Bone marrow smear: 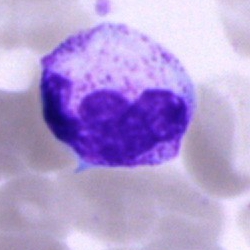
Specimen: bone marrow aspirate smear.
Morphological class: polymorphonuclear neutrophil.
Lineage: myeloid.